Bone marrow aspirate smear
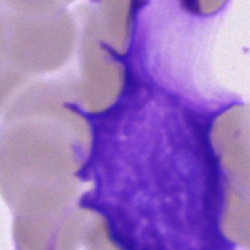
Showing an artefact.